Bone marrow aspirate smear; 250×250: 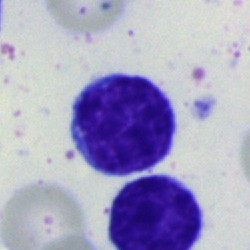

The morphological class is lymphocyte.